Pappenheim-stained · bone marrow smear
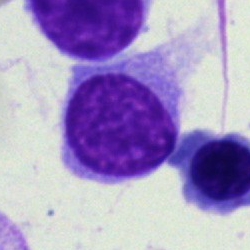

Q: What type of cell is this?
A: This is a lymphocyte.